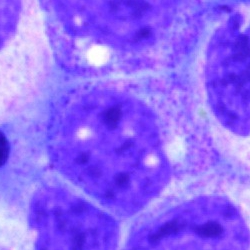 Specimen: bone marrow aspirate smear.
Morphological class: myelocyte.
Lineage: myeloid.